Bone marrow smear:
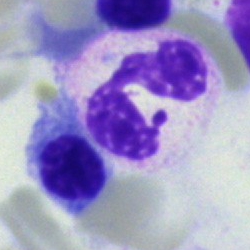Q: Identify the cell.
A: This is a segmented neutrophil.